Bone marrow aspirate smear:
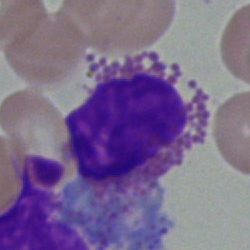
Specimen: bone marrow aspirate smear.
Classification: eosinophil.